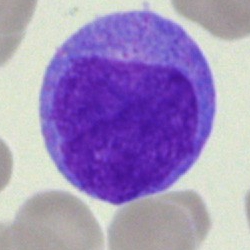

The morphological class is progranulocyte.